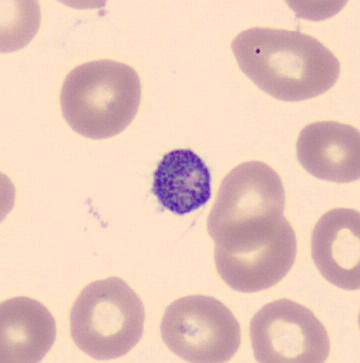

Morphological class: thrombocyte.
Preparation: MGG-stained; peripheral blood film.